Bone marrow smear. Cell of interest centered in the field
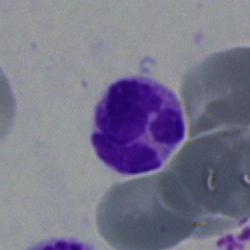Classification = segmented neutrophil.